Bone marrow aspirate smear
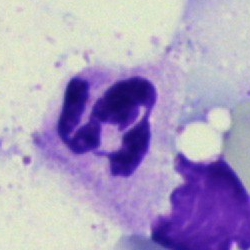

{"cell_type": "segmented neutrophil", "lineage": "myeloid"}